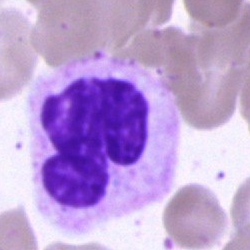Cell type: eosinophil.